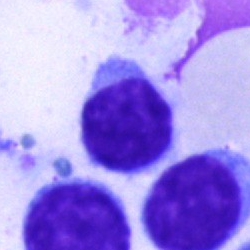

Cell at the center identified as a lymphocyte.